Brightfield, 40× oil-immersion objective. Bone marrow aspirate smear. Single-cell crop:
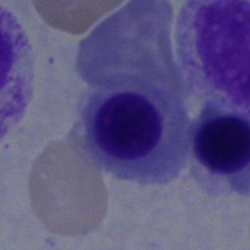

An erythroblast.